Bone marrow aspirate smear — 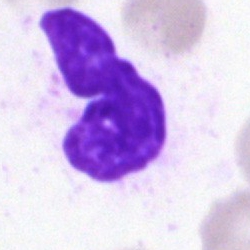

Cell — artifact.